Bone marrow aspirate smear; May-Grünwald-Giemsa/Pappenheim stain: 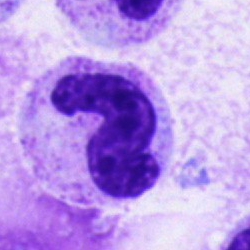

Specimen: bone marrow aspirate smear.
Cell: band-form neutrophil.
Lineage: myeloid.